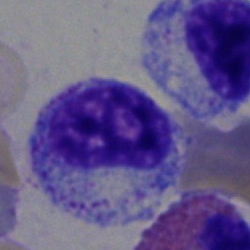Morphology — myelocyte.